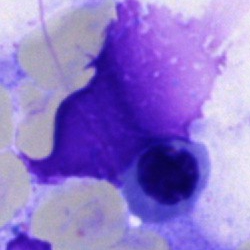Bone marrow smear showing a nucleated red cell.